Peripheral blood film
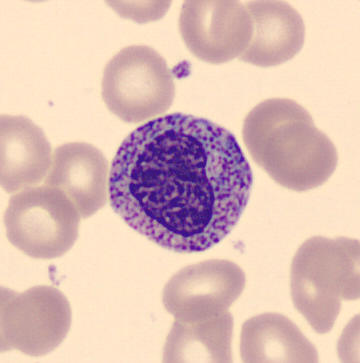 {"cell_type": "metamyelocyte"}